Bone marrow aspirate smear:
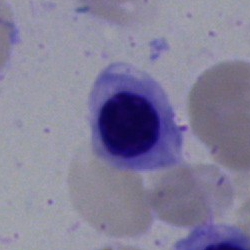Impression — nucleated red cell.